Bone marrow smear
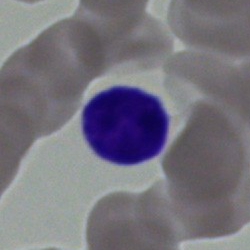The cell shown is a lymphocyte.